Bone marrow aspirate smear
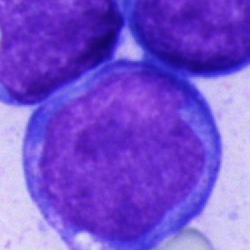

Q: What is the morphological classification of this cell?
A: Blast.